Bone marrow smear:
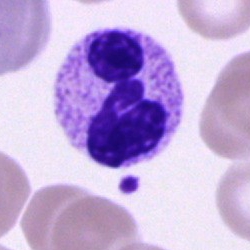 The cell shown is a neutrophil (segmented).